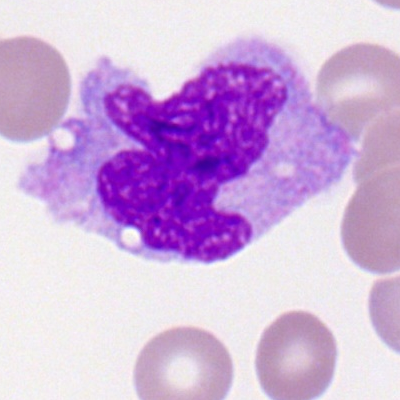

A monocyte.